Pappenheim-stained · 250×250 · bone marrow aspirate smear: 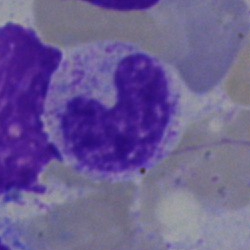Cell type — band-form neutrophil.